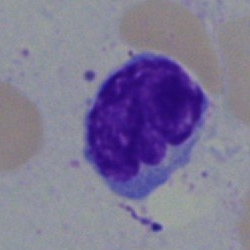
Morphological class: lymphocyte.